Pappenheim-stained. Bone marrow smear.
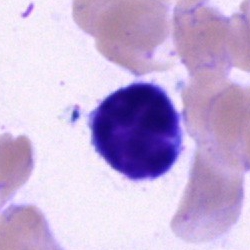 Q: What is the morphological classification of this cell?
A: This is a lymphocyte.